Bone marrow smear. May-Grünwald-Giemsa/Pappenheim stain.
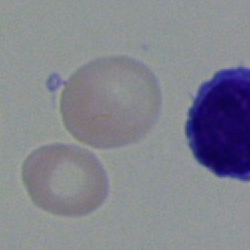 Morphological class — unidentifiable cell.